Bone marrow aspirate smear.
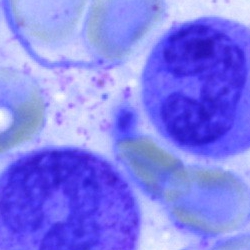 The classification is neutrophil (band).